Bone marrow smear · single-cell crop.
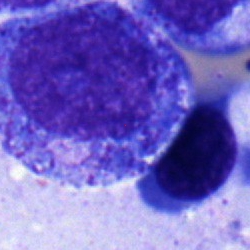
Specimen: bone marrow aspirate smear.
Morphological class: promyelocyte.
Lineage: myeloid.